Brightfield, 40× oil-immersion objective. Bone marrow aspirate smear:
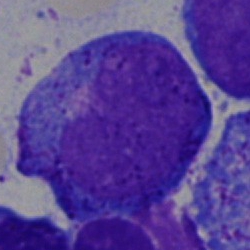Q: Identify the cell.
A: It is a promyelocyte.